Peripheral blood smear — 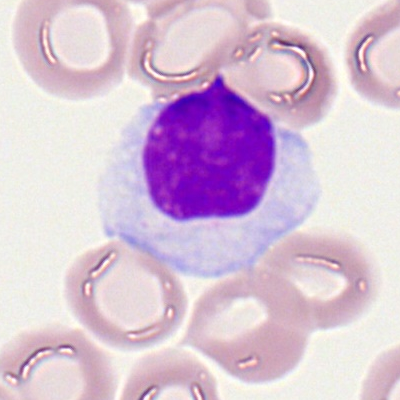
{"cell_type": "lymphocyte"}